Bone marrow aspirate smear
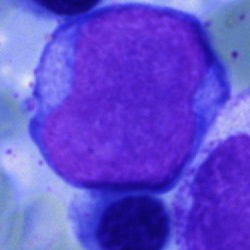 Cell at the center identified as a proerythroblast.